Bone marrow smear · 40× objective, oil immersion · 250×250: 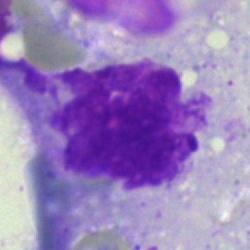

This is an artefact.